Bone marrow aspirate smear: 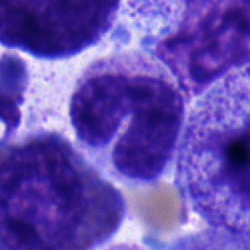 Band-form neutrophil.